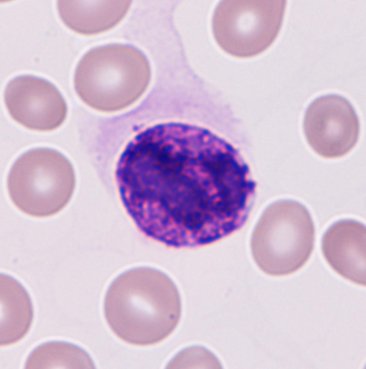 A basophilic granulocyte.
Preparation: Peripheral blood film.